250×250. Bone marrow aspirate smear — 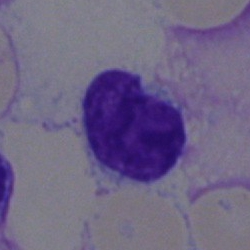

Showing a lymphocyte.